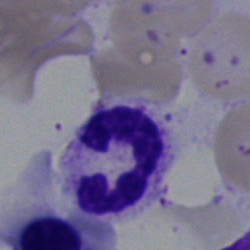
Bone marrow aspirate smear, cell at the center — segmented neutrophil.